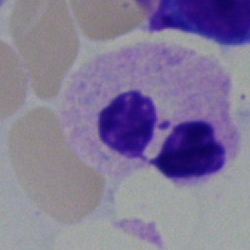

Morphology — neutrophil (segmented).